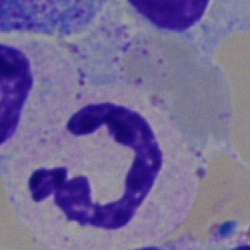

The cell type is neutrophil (segmented).